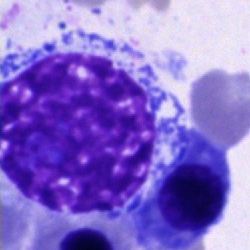

Cell at the center identified as an artifact.